40× oil immersion. Bone marrow aspirate smear: 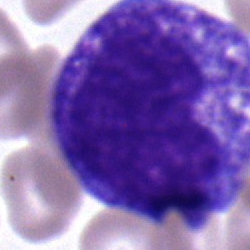
The morphological class is promyelocyte.